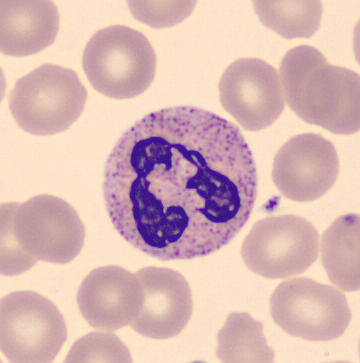

Q: What is the morphological classification of this cell?
A: It is a polymorphonuclear neutrophil.